Cell of interest centered in the field · Romanowsky-stained · peripheral blood film:
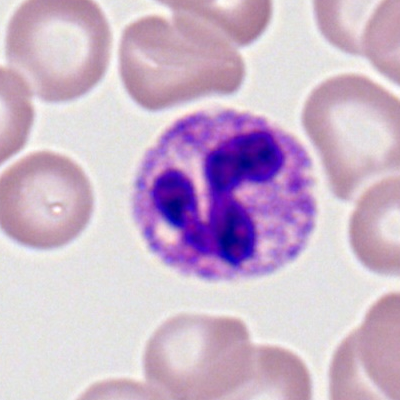
The cell shown is a polymorphonuclear neutrophil.